40× oil immersion. Bone marrow aspirate smear:
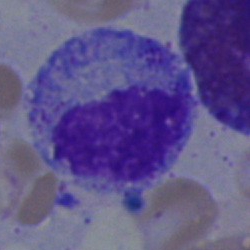
Morphology — progranulocyte.